Bone marrow aspirate smear: 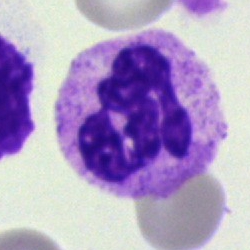
Q: What type of cell is this?
A: It is a segmented neutrophil.